Bone marrow aspirate smear
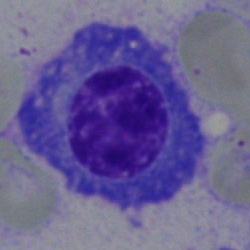 Morphological class = plasmacyte.